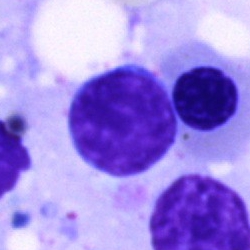 Morphology → artifact.